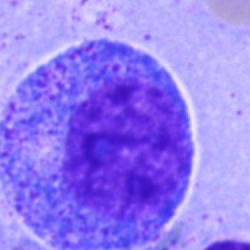

Impression → promyelocyte.